Bone marrow aspirate smear — 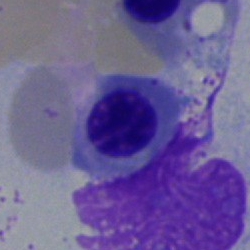 This is a nucleated red blood cell.